Single-cell crop; bone marrow smear
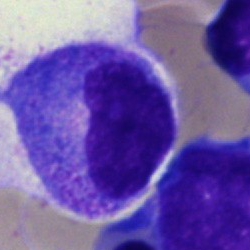

Showing a progranulocyte.